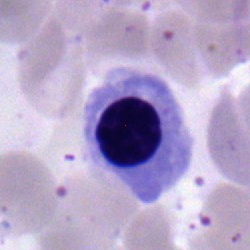
A nucleated red cell.